Bone marrow aspirate smear — 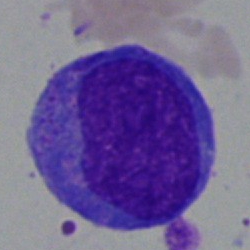Cell type = blast.